Bone marrow aspirate smear · 250×250 px.
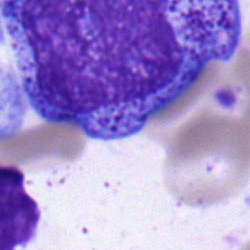 Classification: promyelocyte.